Bone marrow aspirate smear.
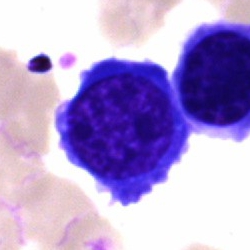 Impression → nucleated red blood cell.